Bone marrow aspirate smear:
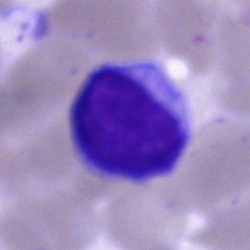Q: What cell is this?
A: It is a lymphocyte.